Bone marrow smear · May-Grünwald-Giemsa stain — 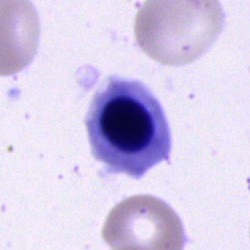
Q: Identify the cell.
A: Nucleated red cell.